Image size 250×250 · bone marrow smear — 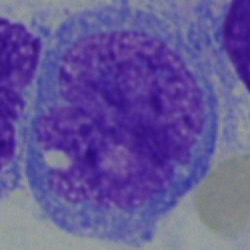
Specimen: bone marrow smear.
Classification: blast.